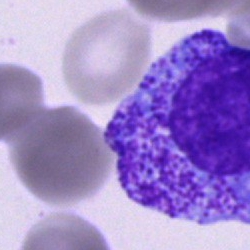

Cell at the center identified as a progranulocyte.